Bone marrow aspirate smear; MGG-stained:
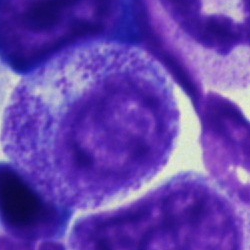Q: What is shown here?
A: It is a progranulocyte.